Bone marrow smear
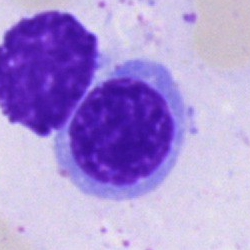 Cell — nucleated red blood cell.